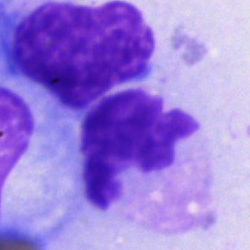Q: What is shown here?
A: Unidentifiable cell.